Bone marrow aspirate smear.
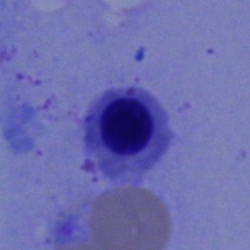 Showing an erythroblast.